Peripheral blood film
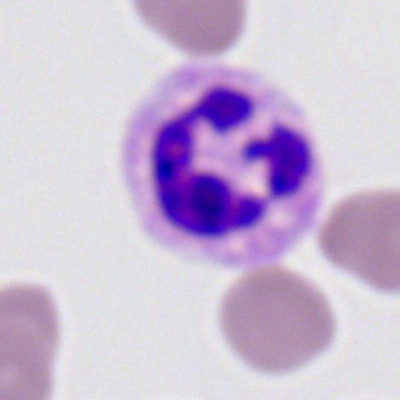
Q: What cell is this?
A: It is a polymorphonuclear neutrophil.